Bone marrow aspirate smear. 250×250 px. Field centered on one cell.
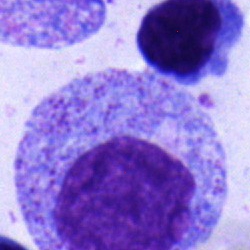 Myelocyte.